Bone marrow smear — 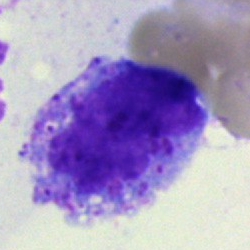
Artifact.